Peripheral blood film
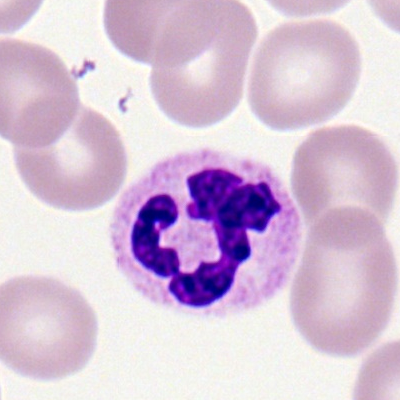

Q: What is shown here?
A: This is a segmented neutrophil.